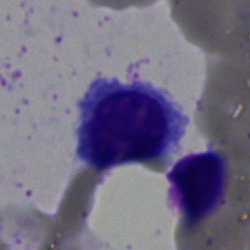{"cell_type": "erythroblast", "lineage": "erythroid"}